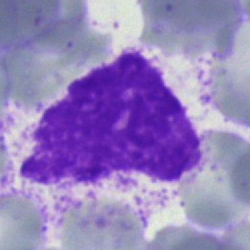
Bone marrow aspirate smear, cell at the center — artefact.